Bone marrow aspirate smear; 250×250 px; brightfield, 40× oil-immersion objective
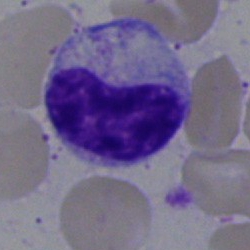

Impression → metamyelocyte.